Peripheral blood smear:
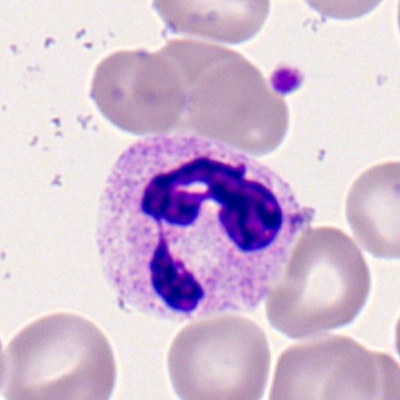 Showing a segmented neutrophil.